Bone marrow aspirate smear
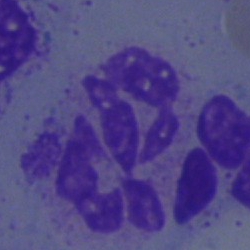
Specimen: bone marrow aspirate smear.
Cell: polymorphonuclear neutrophil.
Lineage: myeloid.